Bone marrow smear
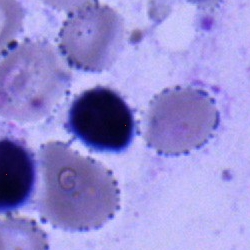
This is a lymphocyte.